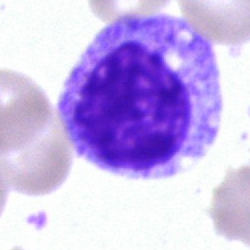Cell type = myelocyte.